Bone marrow smear: 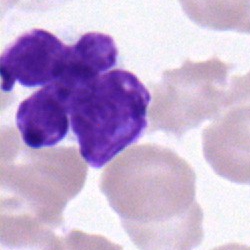Impression — lymphocyte.